Bone marrow aspirate smear · brightfield, 40× oil-immersion objective · image size 250×250.
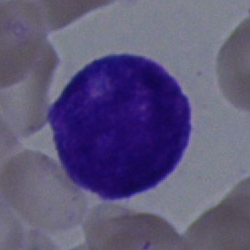

Morphology — promyelocyte.